Bone marrow aspirate smear.
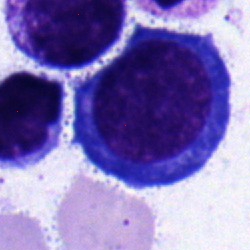Q: What is shown here?
A: It is a normoblast.